Bone marrow smear — 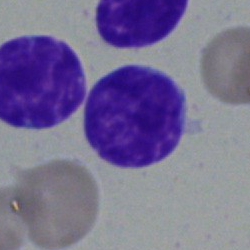
Morphology → lymphocyte.